Bone marrow aspirate smear; brightfield, 40× oil-immersion objective; field centered on one cell — 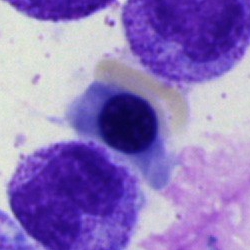

Cell at the center identified as a normoblast.